Bone marrow smear — 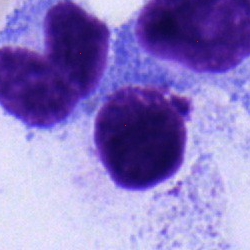 The classification is lymphocyte.